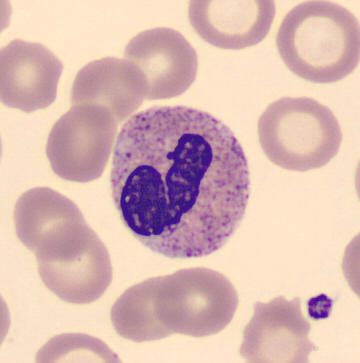
Field centered on one cell. Peripheral blood film. CellaVision DM96 digital cell image. Identified as a band neutrophil.